Bone marrow aspirate smear.
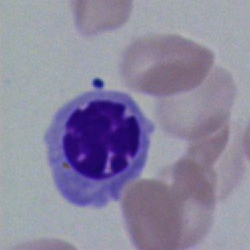 Cell: erythroblast.